Bone marrow aspirate smear; Pappenheim-stained — 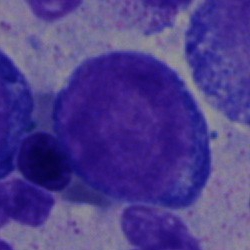

The cell shown is a proerythroblast.